250 by 250 pixels. Bone marrow aspirate smear: 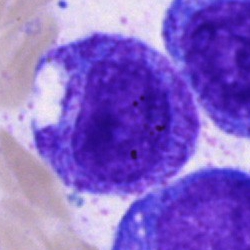 The cell type is promyelocyte.